Cropped around one cell; 250 by 250 pixels; bone marrow smear:
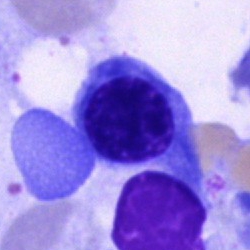Erythroblast.